Brightfield microscopy, 40× oil immersion · bone marrow smear · 250×250 px — 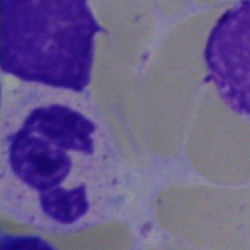

Specimen: bone marrow aspirate smear.
Cell type: segmented neutrophil.
Lineage: myeloid.